Bone marrow smear:
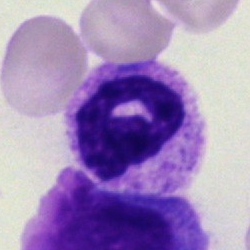 A segmented neutrophil.